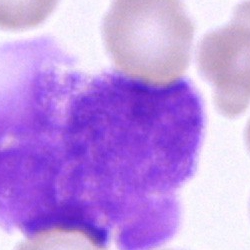
Artifact.